Bone marrow aspirate smear.
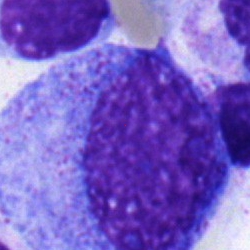Morphology consistent with a progranulocyte.